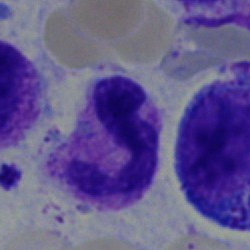Q: What type of cell is this?
A: A neutrophil (segmented).